Peripheral blood film · 400×400 px.
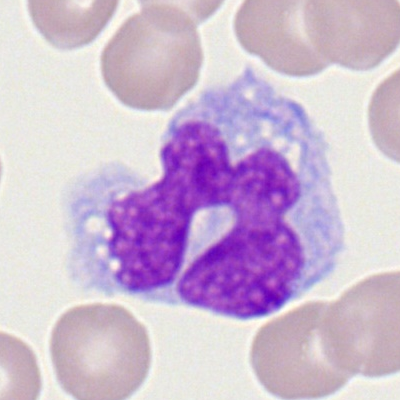

Morphology consistent with a monocyte.